Romanowsky-type stain. Peripheral blood film: 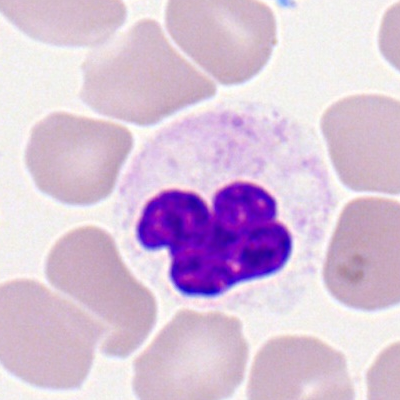Morphology — segmented neutrophil.